Bone marrow smear: 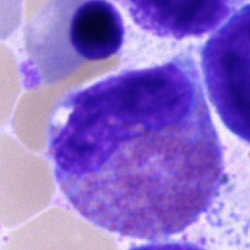 Eosinophil.